Bone marrow smear:
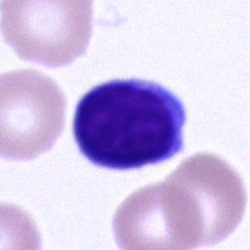The cell is lymphocyte.